250×250 · bone marrow smear · May-Grünwald-Giemsa stain
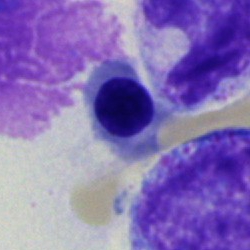
A nucleated red cell.